Peripheral blood smear.
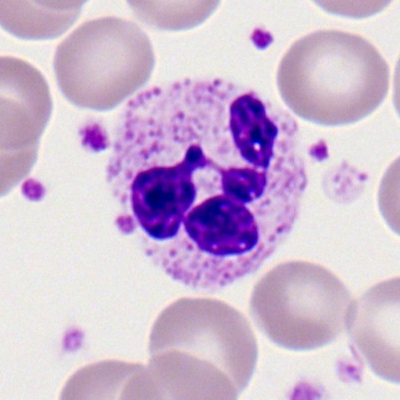
Cell — segmented neutrophil.